Brightfield microscopy, 40× oil immersion. Bone marrow smear.
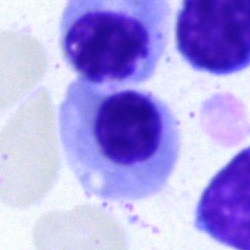 {"cell_type": "erythroblast", "lineage": "erythroid"}